Pappenheim-stained · bone marrow aspirate smear · 40× oil immersion.
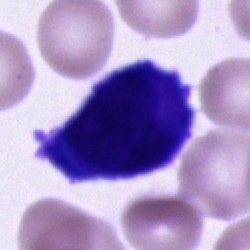
Classification — unidentifiable cell.